Bone marrow smear.
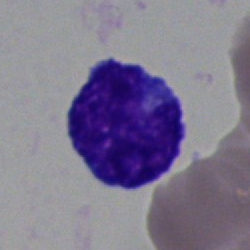
Q: Which cell type is shown here?
A: This is a blast cell.